40× objective, oil immersion. Cropped around one cell. Bone marrow smear:
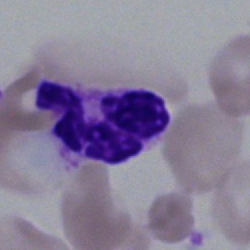
Q: What cell is this?
A: This is a neutrophil (segmented).